Romanowsky-stained. Peripheral blood film.
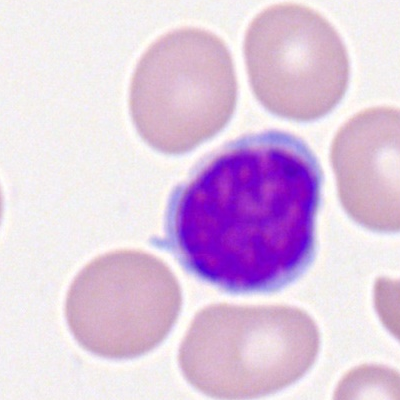
Cell = lymphocyte.